Bone marrow smear.
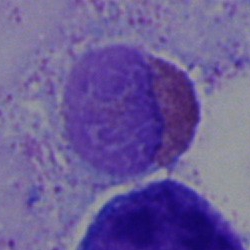
Q: What type of cell is this?
A: It is an eosinophilic granulocyte.